Cell of interest centered in the field · bone marrow aspirate smear: 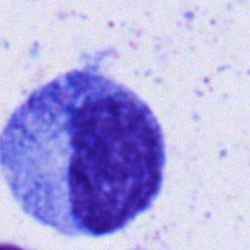

Myelocyte.